Bone marrow smear:
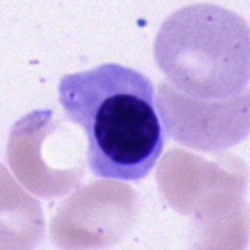
Specimen: bone marrow smear.
Classification: erythroblast.
Lineage: erythroid.